40× objective, oil immersion; bone marrow aspirate smear.
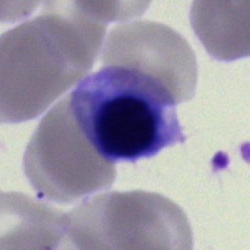 Cell — normoblast.